Peripheral blood smear. Field centered on one cell: 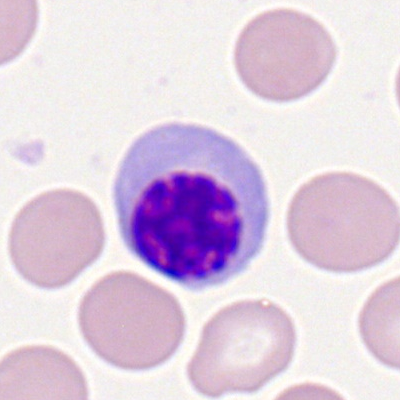
An erythroblast.